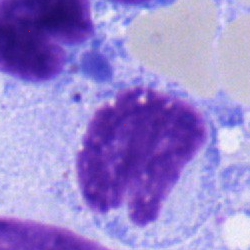
Q: What type of cell is this?
A: It is a monocyte.